Brightfield, 40× oil-immersion objective · bone marrow smear · May-Grünwald-Giemsa/Pappenheim stain: 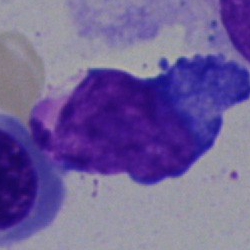
Specimen: bone marrow smear.
Classification: lymphocyte.